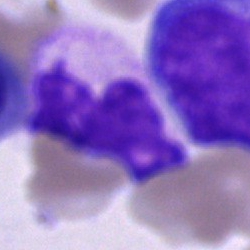Morphology — polymorphonuclear neutrophil.